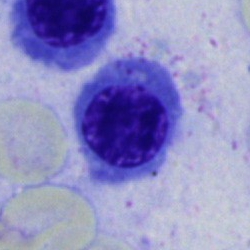
Classification = nucleated red cell.